250×250 px · bone marrow aspirate smear: 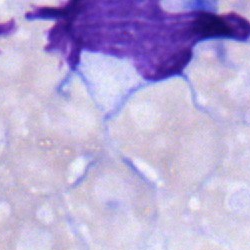

Monocyte.